Bone marrow smear; 250×250 px: 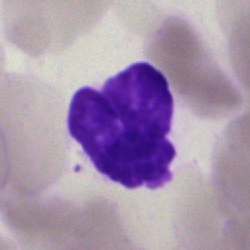Morphology consistent with an artefact.